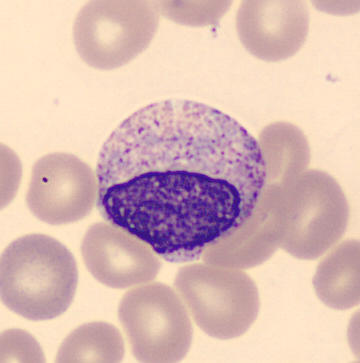

Impression → metamyelocyte.